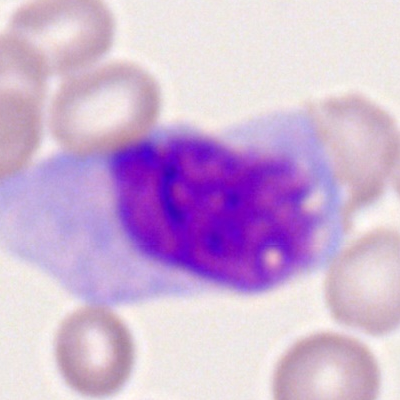

Specimen: peripheral blood smear.
Cell: monocyte.